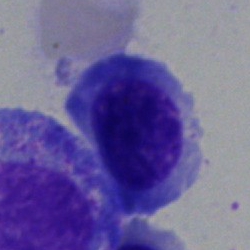
Cell at the center identified as an erythroblast.